Bone marrow aspirate smear; 40× objective, oil immersion.
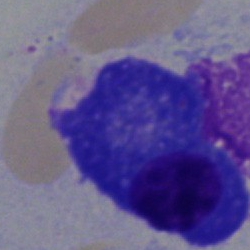
Specimen: bone marrow aspirate smear.
Morphological class: plasma cell.
Lineage: lymphoid.